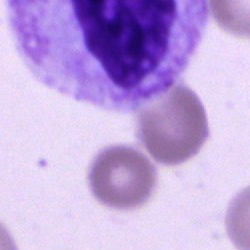

Specimen: bone marrow aspirate smear.
Morphological class: unidentifiable cell.